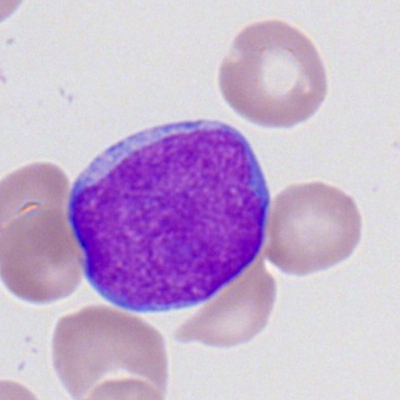Q: What cell is this?
A: It is a myeloblast.